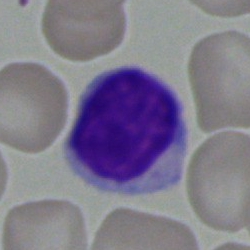 Impression — lymphocyte.